Bone marrow smear. May-Grünwald-Giemsa/Pappenheim stain — 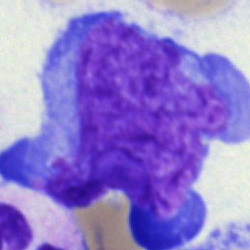

Morphology — blast.